Field centered on one cell; MGG-stained; bone marrow smear — 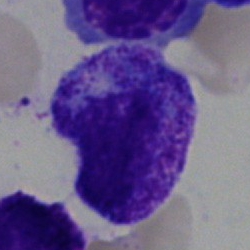
This is a promyelocyte.